Bone marrow aspirate smear
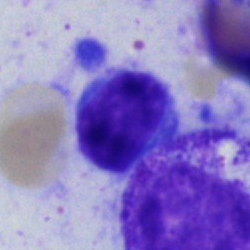 A lymphocyte.